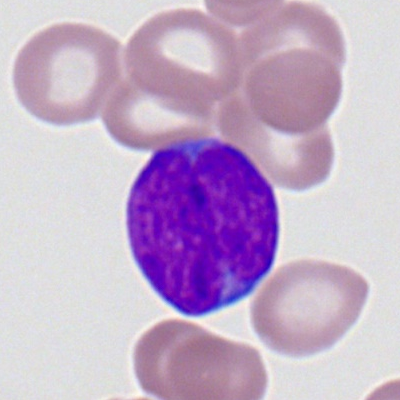
Showing a myeloid blast.